Bone marrow aspirate smear · May-Grünwald-Giemsa stain · 250 by 250 pixels
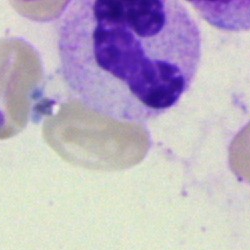
Showing a neutrophil (segmented).